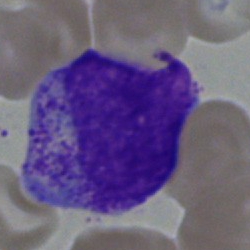

A myelocyte.